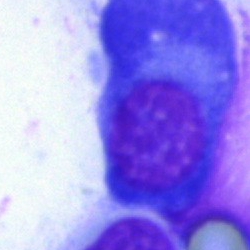The cell is plasmacyte.